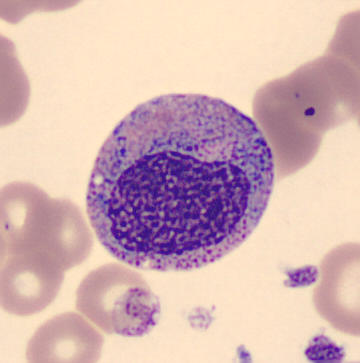
Peripheral blood smear. Q: What cell is this?
A: This is a promyelocyte.